May-Grünwald-Giemsa/Pappenheim stain; cell of interest centered in the field; bone marrow aspirate smear: 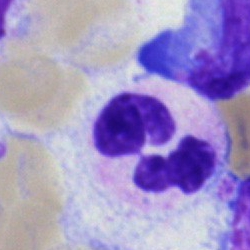 Morphological class = segmented neutrophil.